Bone marrow aspirate smear: 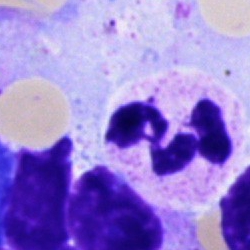 Specimen: bone marrow aspirate smear.
Morphological class: neutrophil (segmented).
Lineage: myeloid.